Brightfield, 40× oil-immersion objective; bone marrow smear
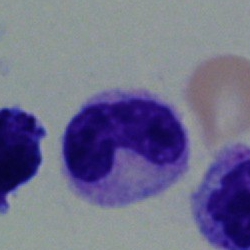Q: What is shown here?
A: It is a stab cell.